Bone marrow smear. 40× oil immersion
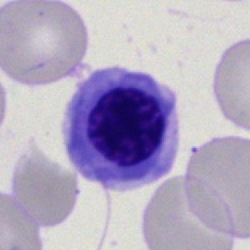 This is an erythroblast.